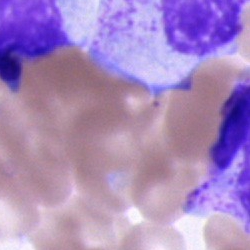 The classification is unidentifiable cell.